Bone marrow aspirate smear: 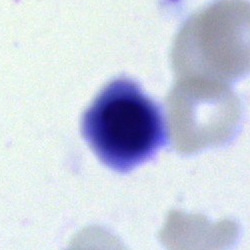 The cell is nucleated red blood cell.